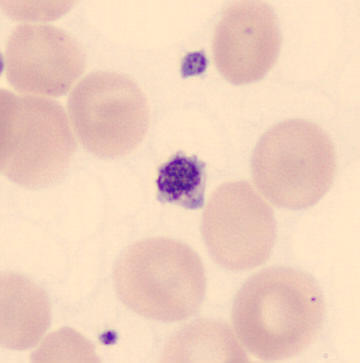 Peripheral blood film.
Q: What is shown here?
A: A platelet.